Bone marrow smear — 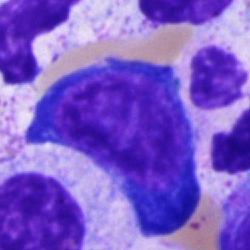Proerythroblast.